Single-cell crop; bone marrow smear
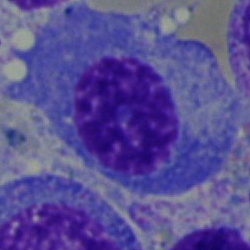

This is a plasma cell.